Single-cell crop · bone marrow smear · brightfield microscopy, 40× oil immersion
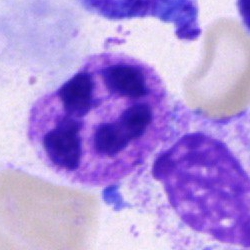

Morphology → polymorphonuclear neutrophil.